Bone marrow smear:
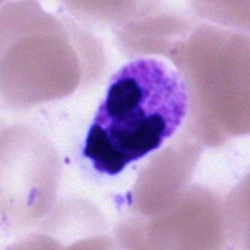 Morphology consistent with a polymorphonuclear neutrophil.